250 by 250 pixels · bone marrow smear:
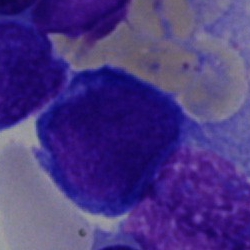
Specimen: bone marrow aspirate smear.
Classification: nucleated red blood cell.